May-Grünwald-Giemsa stain; bone marrow aspirate smear.
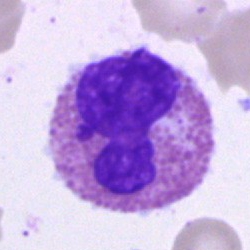Specimen: bone marrow aspirate smear.
Classification: eosinophil.